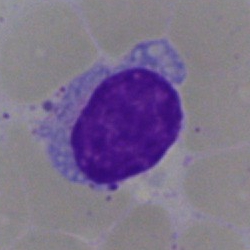 The cell shown is a lymphocyte.